Bone marrow aspirate smear: 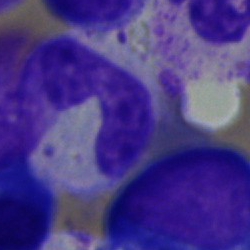The cell is stab cell.